Brightfield, 40× oil-immersion objective; bone marrow aspirate smear; 250 by 250 pixels.
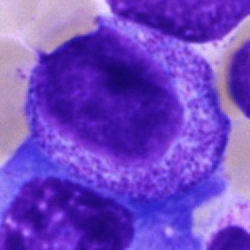 The cell type is progranulocyte.